Bone marrow smear; 250×250 px; Pappenheim-stained
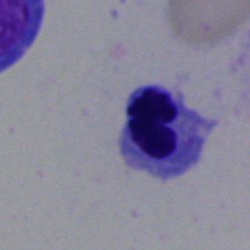
Classification — normoblast.